Image size 250×250. Bone marrow aspirate smear
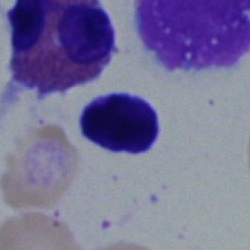The cell is lymphocyte.